Bone marrow aspirate smear
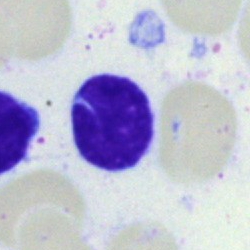

Cell — lymphocyte.